Bone marrow smear — 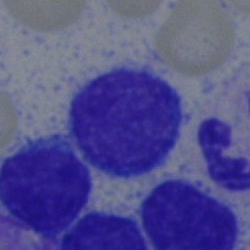
The classification is lymphocyte.